Peripheral blood film; 100× oil immersion
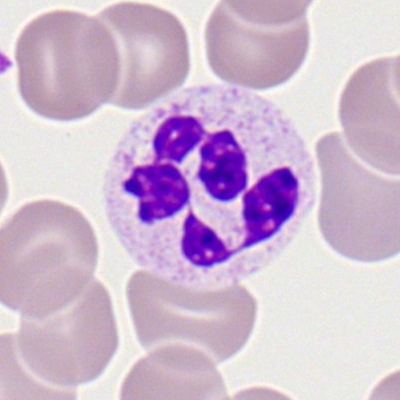
Cell at the center identified as a segmented neutrophil.